Bone marrow aspirate smear: 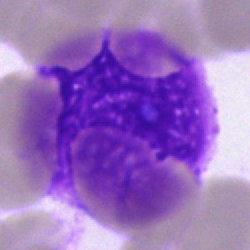

Classification — artefact.